Bone marrow aspirate smear · May-Grünwald-Giemsa stain: 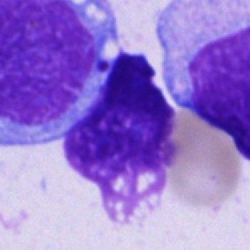An unidentifiable cell.